Bone marrow smear — 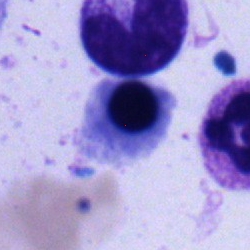

This is an erythroblast.